Bone marrow smear:
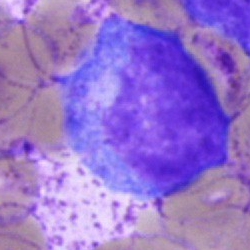

The morphological class is blast cell.